MGG-stained; bone marrow smear:
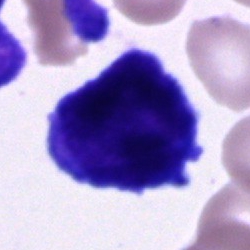 An unidentifiable cell.